Image size 250×250; Pappenheim-stained; bone marrow aspirate smear: 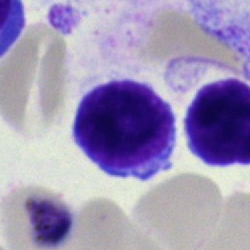The cell shown is a lymphocyte.